Bone marrow aspirate smear: 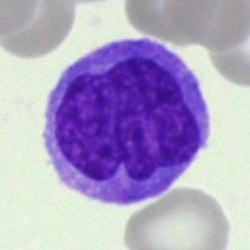
Cell: monocyte.